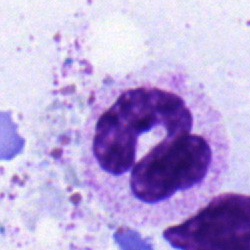The cell type is segmented neutrophil.